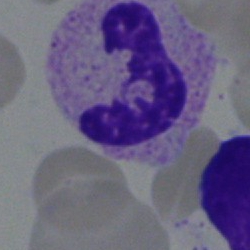 Specimen: bone marrow aspirate smear.
Morphological class: neutrophil (segmented).
Lineage: myeloid.